Bone marrow smear — 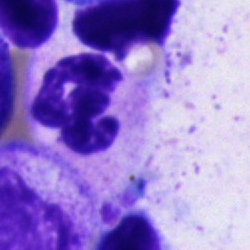
Cell at the center identified as a polymorphonuclear neutrophil.